Bone marrow aspirate smear:
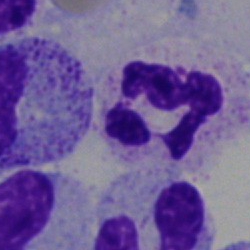

Q: What cell is this?
A: It is a segmented neutrophil.